Bone marrow aspirate smear · Pappenheim-stained — 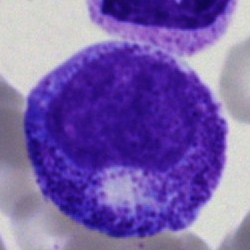
Q: What type of cell is this?
A: A progranulocyte.